40× objective, oil immersion. Bone marrow aspirate smear. Single-cell crop: 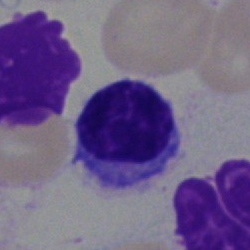 Q: What is shown here?
A: This is a lymphocyte.